Cell of interest centered in the field · 40× oil immersion · bone marrow smear: 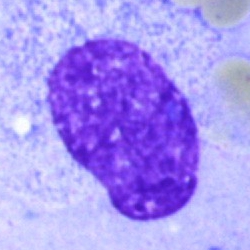

This is an artifact.